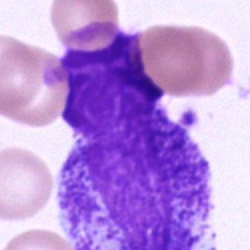
Q: Identify the cell.
A: A promyelocyte.